Bone marrow aspirate smear:
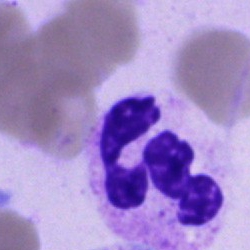
The cell type is polymorphonuclear neutrophil.